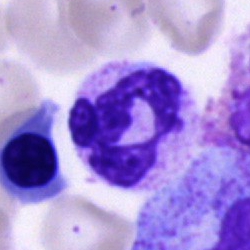 Cell = neutrophil (segmented).